Cell of interest centered in the field; peripheral blood film; 400×400 px
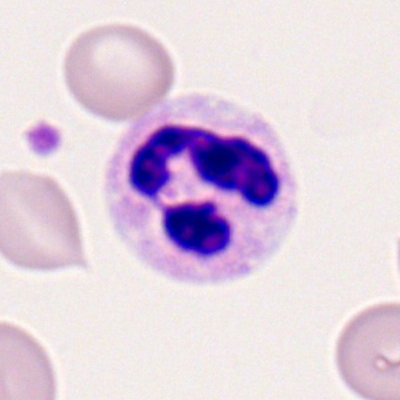

Showing a neutrophil (segmented).